Bone marrow aspirate smear.
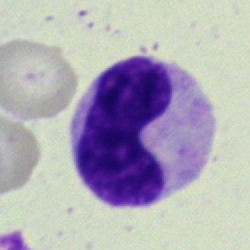 Specimen: bone marrow aspirate smear.
Morphological class: neutrophil (band).
Lineage: myeloid.